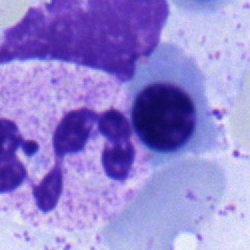

Specimen: bone marrow smear.
Cell type: erythroblast.
Lineage: erythroid.